Bone marrow aspirate smear; May-Grünwald-Giemsa stain
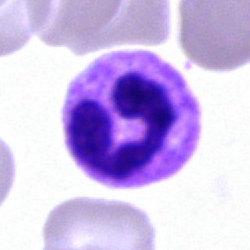Q: What cell is this?
A: This is a segmented neutrophil.